Bone marrow smear · 250×250 px — 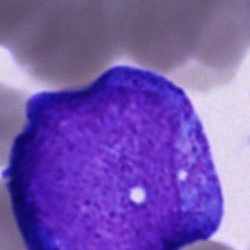 {"cell_type": "progranulocyte", "lineage": "myeloid"}